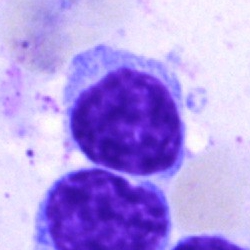 Q: What cell is this?
A: A lymphocyte.